Bone marrow smear · single-cell crop · MGG-stained — 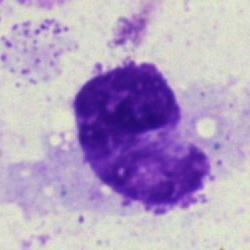
Showing an artifact.